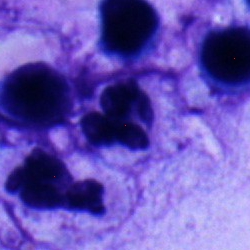
{"cell_type": "neutrophil (segmented)"}